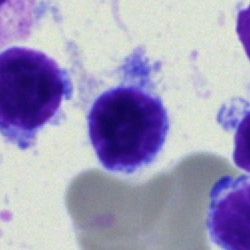Q: What is the morphological classification of this cell?
A: This is a lymphocyte.